Bone marrow aspirate smear — 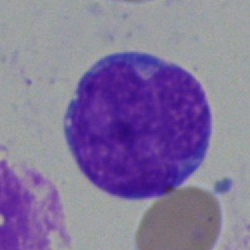
A blast.